Bone marrow smear — 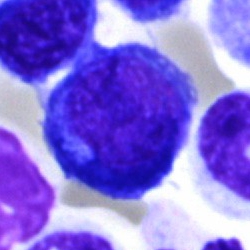
This is a pronormoblast.